Cell of interest centered in the field. Bone marrow aspirate smear — 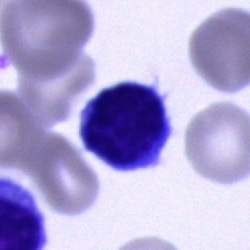 Morphology consistent with a lymphocyte.